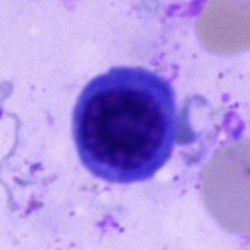
Cell type = erythroblast.